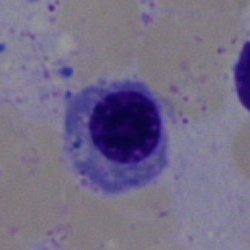
Classification = normoblast.